Bone marrow smear:
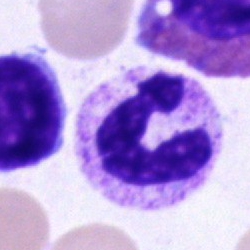Morphology → neutrophil (band).